Bone marrow aspirate smear · 40× oil immersion: 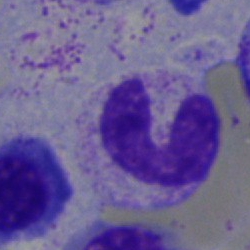
Specimen: bone marrow aspirate smear.
Cell: band-form neutrophil.
Lineage: myeloid.